Bone marrow aspirate smear — 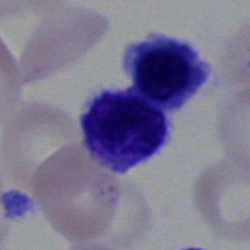

Cell — erythroblast.